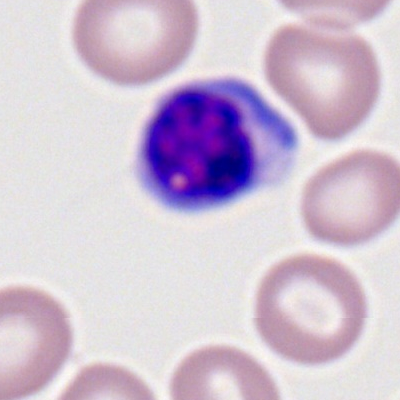
Q: What is the morphological classification of this cell?
A: This is a typical lymphocyte.